Bone marrow smear. Brightfield, 40× oil-immersion objective — 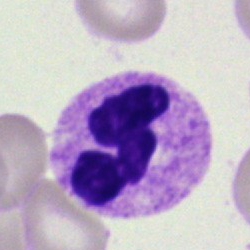
The morphological class is segmented neutrophil.